Bone marrow aspirate smear: 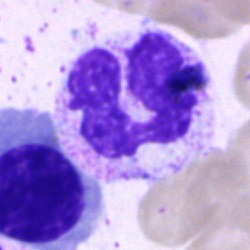

Cell at the center identified as a segmented neutrophil.